Bone marrow aspirate smear.
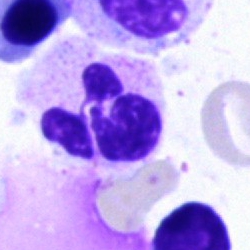
Morphological class — polymorphonuclear neutrophil.